Bone marrow aspirate smear
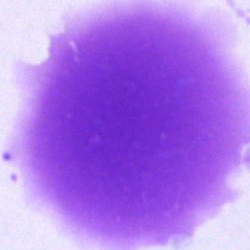

Classification — artifact.